May-Grünwald-Giemsa/Pappenheim stain. Bone marrow smear. Brightfield microscopy, 40× oil immersion
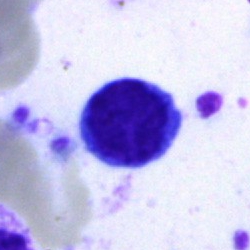
Morphology consistent with a lymphocyte.